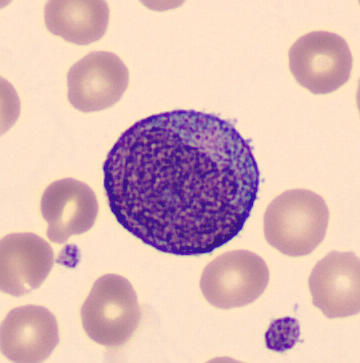

Identified as a progranulocyte. Peripheral blood film.